May-Grünwald-Giemsa stain; bone marrow smear
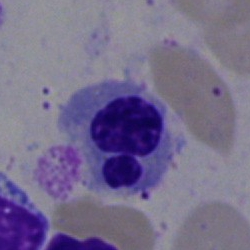Specimen: bone marrow smear.
Cell type: erythroblast.
Lineage: erythroid.